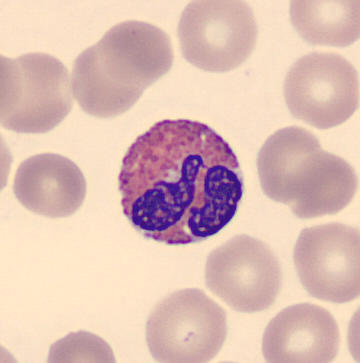

Preparation: Imaged on a CellaVision DM96 analyser. Peripheral blood film.

Identified as an eosinophil.